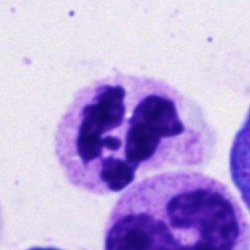 Q: Which cell type is shown here?
A: This is a segmented neutrophil.